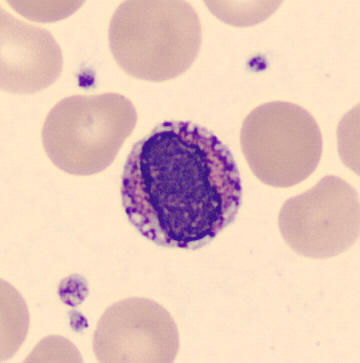

Specimen: peripheral blood smear.
Cell: basophil.